Bone marrow aspirate smear · Pappenheim-stained:
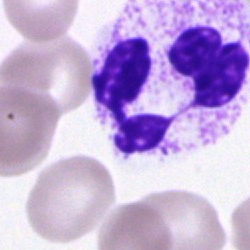The cell shown is a segmented neutrophil.